Bone marrow smear; single-cell crop:
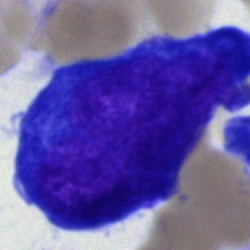 A blast cell.